40× objective, oil immersion; 250 by 250 pixels; bone marrow aspirate smear: 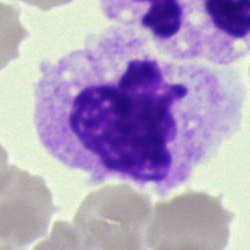
The morphological class is polymorphonuclear neutrophil.